Bone marrow smear
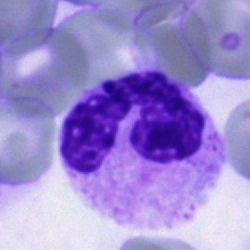 Specimen: bone marrow aspirate smear.
Cell: polymorphonuclear neutrophil.
Lineage: myeloid.